Bone marrow aspirate smear:
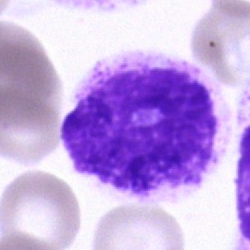

An artefact.